Bone marrow smear
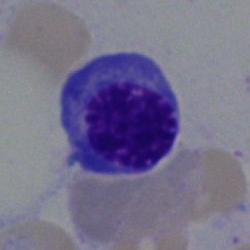

Specimen: bone marrow smear.
Classification: nucleated red cell.
Lineage: erythroid.